Pappenheim-stained. Bone marrow smear: 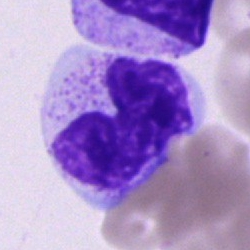

Cell at the center identified as a neutrophil (band).